Bone marrow aspirate smear. Image size 250×250. Cell of interest centered in the field — 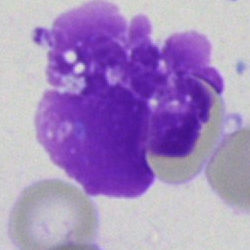 Q: What is shown here?
A: Artefact.